250×250. Bone marrow aspirate smear. Brightfield microscopy, 40× oil immersion
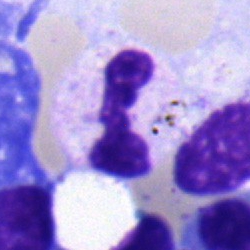

Segmented neutrophil.